Peripheral blood film.
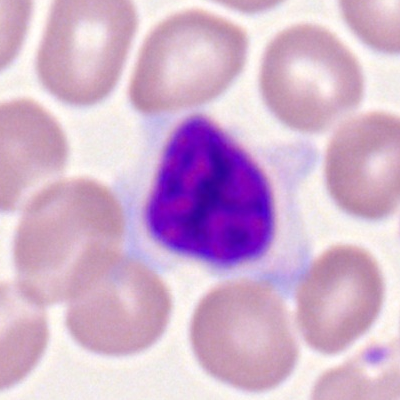 Q: Identify the cell.
A: Lymphocyte.